Bone marrow smear — 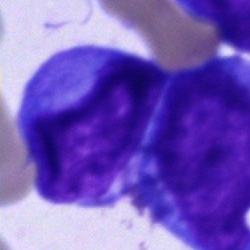 Classification: blast cell.